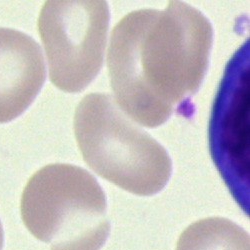

Specimen: bone marrow aspirate smear.
Classification: unidentifiable cell.